Bone marrow aspirate smear
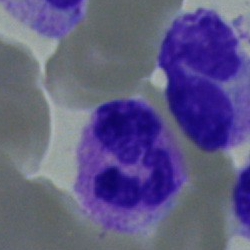

Specimen: bone marrow aspirate smear.
Cell type: neutrophil (segmented).
Lineage: myeloid.